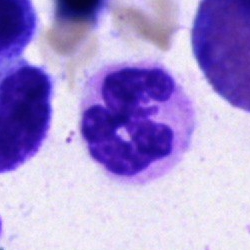The classification is segmented neutrophil.